Pappenheim-stained; bone marrow aspirate smear; single-cell crop: 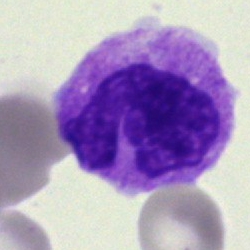
Q: What is shown here?
A: It is a neutrophil (segmented).